May-Grünwald-Giemsa stain. Bone marrow aspirate smear. 40× objective, oil immersion
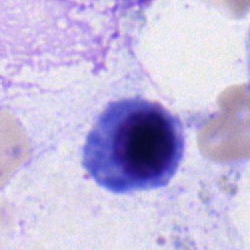
Impression → normoblast.